MGG-stained; bone marrow smear — 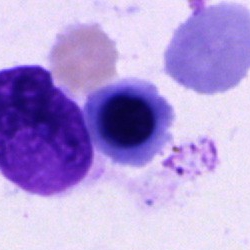Q: What is the morphological classification of this cell?
A: It is a nucleated red cell.